Bone marrow aspirate smear; image size 250×250
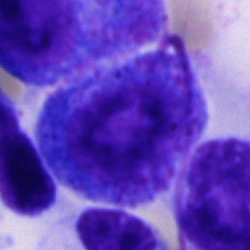 Showing a progranulocyte.